Bone marrow smear — 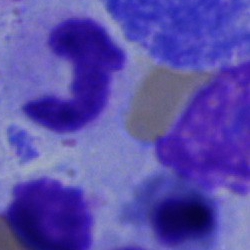Morphological class = segmented neutrophil.